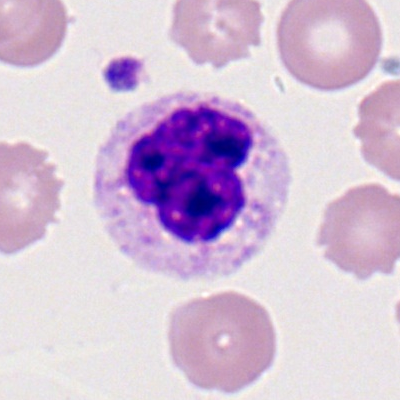 Showing a polymorphonuclear neutrophil.